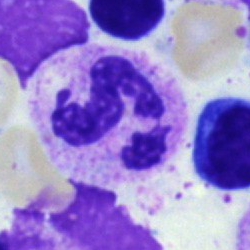 Cell at the center identified as a segmented neutrophil.